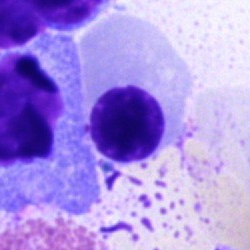

Classification: nucleated red cell.